Bone marrow smear — 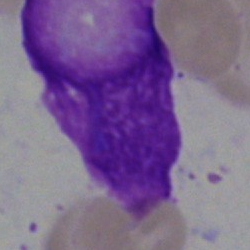
The cell shown is an artefact.